Single-cell crop. May-Grünwald-Giemsa stain. Bone marrow aspirate smear.
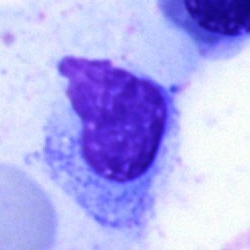 {"cell_type": "artifact"}